Bone marrow aspirate smear.
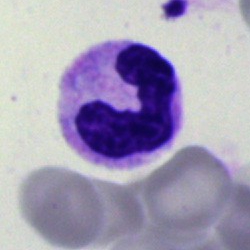

The classification is neutrophil (segmented).